Bone marrow aspirate smear: 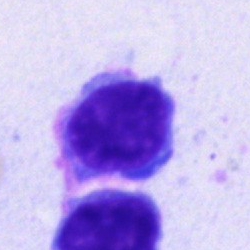 Impression — lymphocyte.